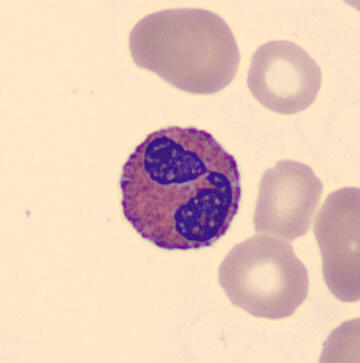

The cell shown is an eosinophil.